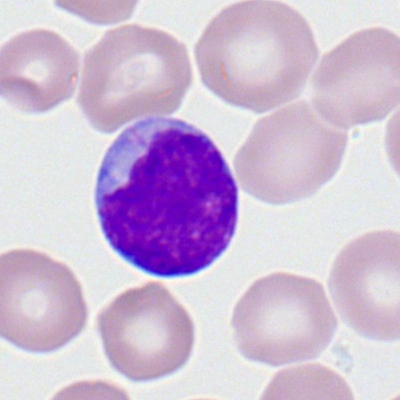

The cell shown is a myeloblast.